MGG-stained · bone marrow smear
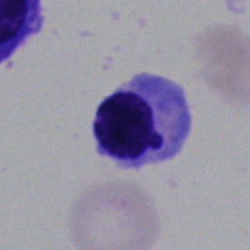Q: What is the morphological classification of this cell?
A: Erythroblast.